Bone marrow aspirate smear. May-Grünwald-Giemsa/Pappenheim stain. Field centered on one cell: 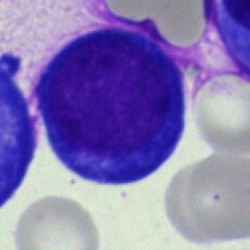A nucleated red blood cell.